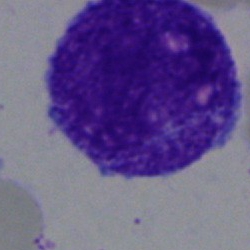Q: What is the morphological classification of this cell?
A: This is a progranulocyte.